May-Grünwald-Giemsa/Pappenheim stain · bone marrow smear — 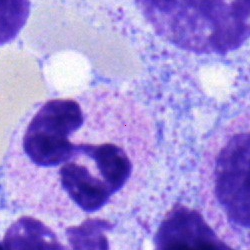 A polymorphonuclear neutrophil.